250×250 px · bone marrow aspirate smear.
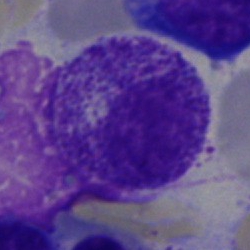 Cell type = myelocyte.